Bone marrow smear · field centered on one cell
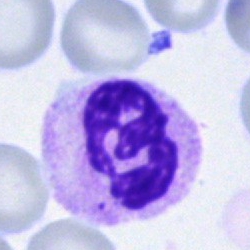
Specimen: bone marrow aspirate smear.
Morphological class: neutrophil (segmented).
Lineage: myeloid.